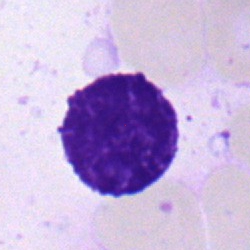 Lymphocyte.